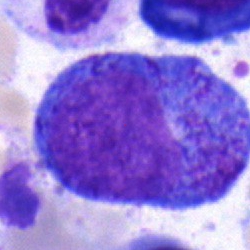

Cell type = promyelocyte.